Bone marrow aspirate smear: 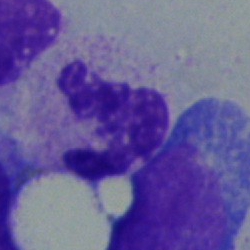
This is a neutrophil (segmented).